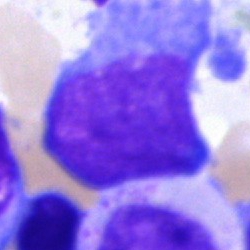

Specimen: bone marrow smear.
Cell: blast.